Bone marrow smear · 40× oil immersion · May-Grünwald-Giemsa/Pappenheim stain
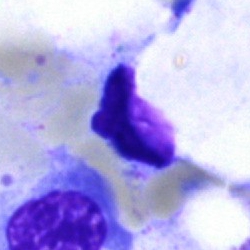
Classification = artifact.